Bone marrow aspirate smear. Pappenheim-stained:
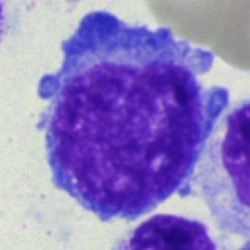
The cell is blast.